Bone marrow aspirate smear
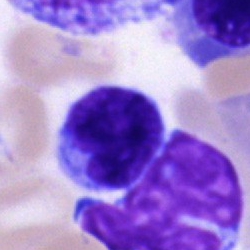
Morphological class — lymphocyte.